250 by 250 pixels. Bone marrow smear. Cropped around one cell — 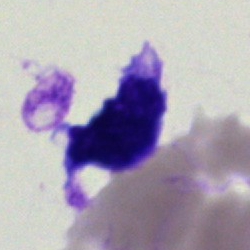Classification: artifact.